40× oil immersion · bone marrow smear · May-Grünwald-Giemsa/Pappenheim stain — 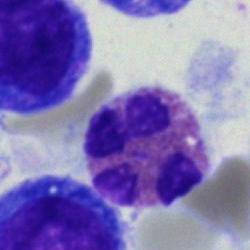

Q: Identify the cell.
A: Eosinophil.